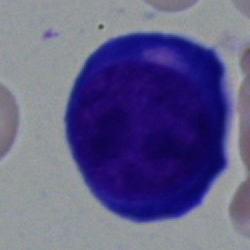Q: What cell is this?
A: It is a pronormoblast.